Bone marrow aspirate smear: 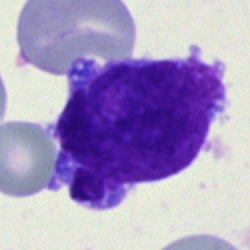 Cell — blast.